May-Grünwald-Giemsa stain. Bone marrow smear. Image size 250×250: 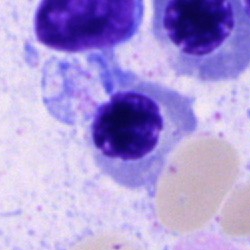 The cell type is nucleated red blood cell.